Peripheral blood smear; field centered on one cell — 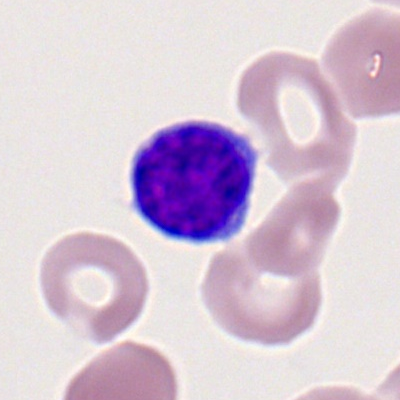
{"cell_type": "typical lymphocyte", "lineage": "lymphoid"}